Romanowsky-type stain. Peripheral blood film.
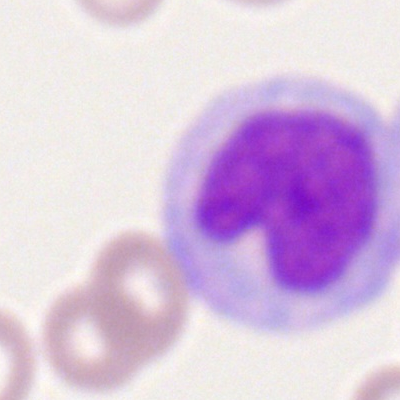Specimen: peripheral blood smear.
Cell: monocyte.
Lineage: myeloid.